Peripheral blood smear.
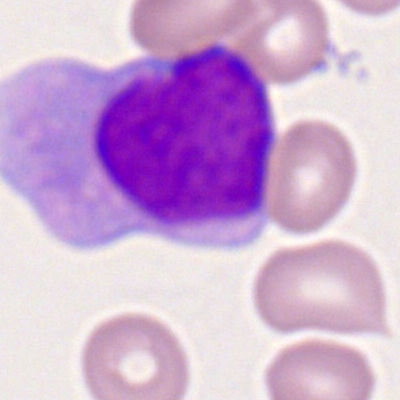

The cell shown is a monoblast.